Bone marrow smear: 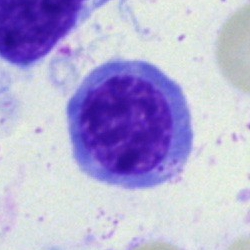

Morphology consistent with a nucleated red cell.